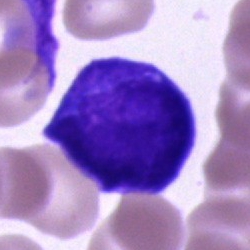

Morphology — blast.